40× objective, oil immersion · bone marrow aspirate smear
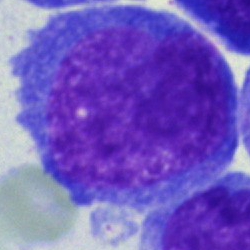
A blast.